Bone marrow smear
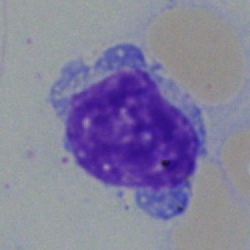

Specimen: bone marrow smear.
Cell type: lymphocyte.
Lineage: lymphoid.